Bone marrow aspirate smear: 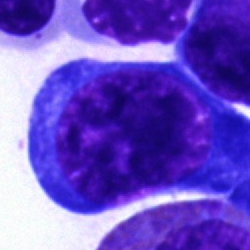
Showing a normoblast.